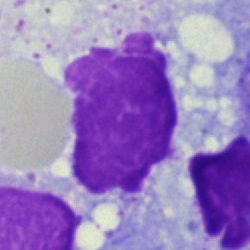Single-cell crop from a bone marrow smear: artifact.